Bone marrow smear
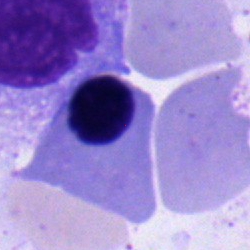
Normoblast.